Bone marrow smear.
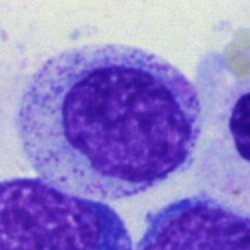

Showing a myelocyte.